Bone marrow smear. 250×250 px — 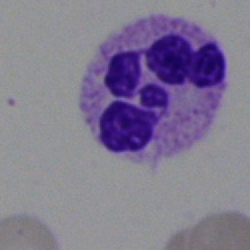

Specimen: bone marrow aspirate smear.
Classification: neutrophil (segmented).
Lineage: myeloid.